Bone marrow smear: 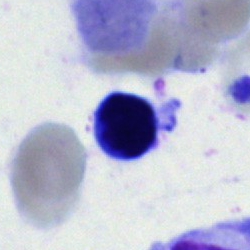
The classification is lymphocyte.